Bone marrow smear; 250 by 250 pixels
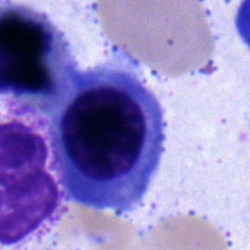The cell type is erythroblast.